Bone marrow aspirate smear
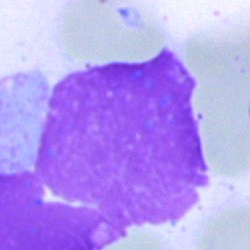 Cell — artefact.